Bone marrow smear: 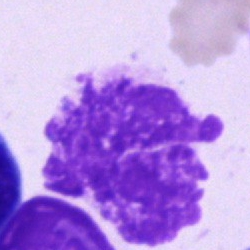Morphological class = artefact.